Bone marrow aspirate smear; field centered on one cell:
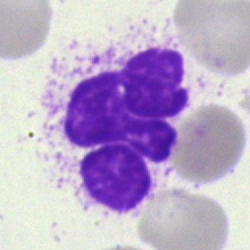 Cell at the center identified as a neutrophil (segmented).